Bone marrow smear
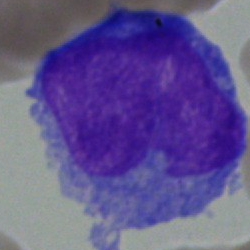

Showing a basophil.